Bone marrow aspirate smear; 40× oil immersion:
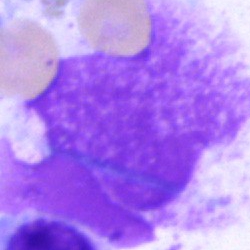
Showing an artifact.